250×250. Pappenheim-stained. Bone marrow aspirate smear: 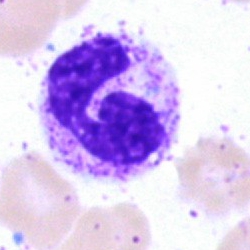 Classification: polymorphonuclear neutrophil.